Bone marrow aspirate smear:
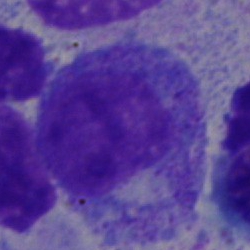
{"cell_type": "promyelocyte", "lineage": "myeloid"}